Bone marrow smear; image size 250×250.
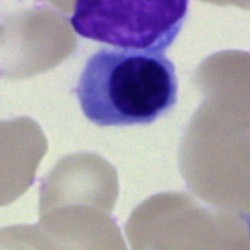 Showing a normoblast.